Bone marrow smear; 250×250 px; Pappenheim-stained:
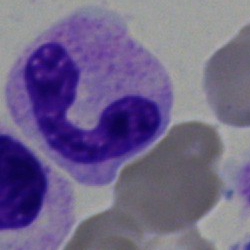

Morphological class: neutrophil (segmented).